May-Grünwald-Giemsa stain · bone marrow aspirate smear · 40× oil immersion: 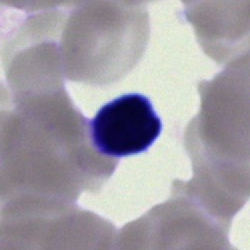Showing a lymphocyte.